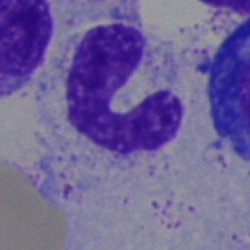Cell: neutrophil (band).